Bone marrow aspirate smear: 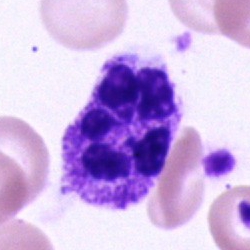

The morphological class is neutrophil (segmented).